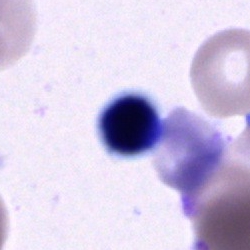Q: What type of cell is this?
A: Unidentifiable cell.